Bone marrow aspirate smear.
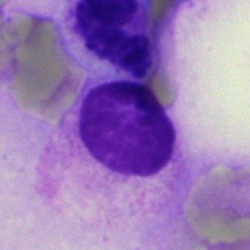 Impression → artifact.